Bone marrow smear; 250×250 — 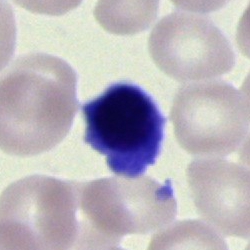
Q: What is shown here?
A: It is a lymphocyte.